Bone marrow aspirate smear — 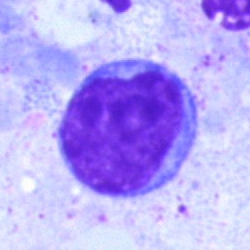Cell at the center identified as a lymphocyte.